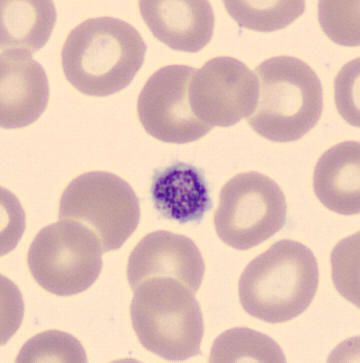 Acquisition: Peripheral blood film. Morphology consistent with a platelet (thrombocyte).